Bone marrow aspirate smear
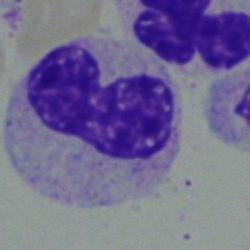{"cell_type": "band neutrophil", "lineage": "myeloid"}